Peripheral blood film.
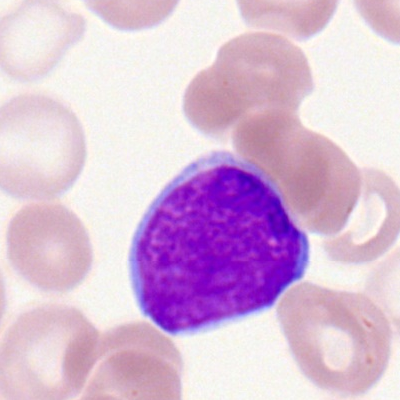

Showing a myeloid blast.